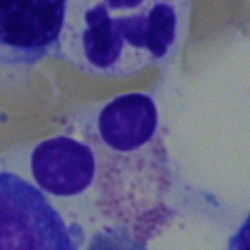

Cell type: eosinophil.